Bone marrow aspirate smear.
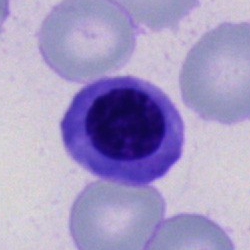Cell type — nucleated red cell.